Bone marrow smear:
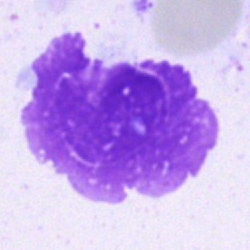 Showing an artifact.